Peripheral blood smear:
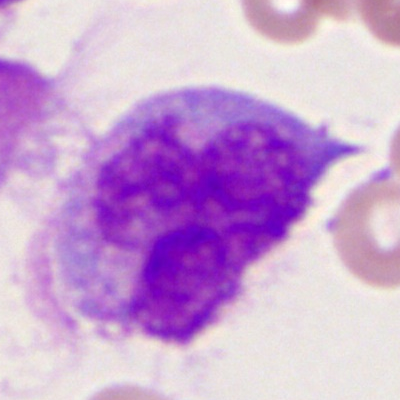 Monocyte.